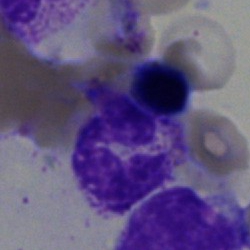

Q: What is the morphological classification of this cell?
A: A polymorphonuclear neutrophil.